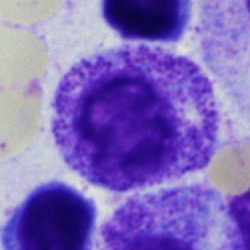 Cell at the center identified as a progranulocyte.